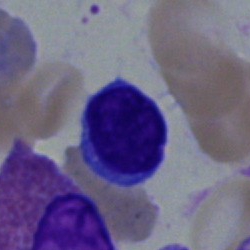

Morphology consistent with a lymphocyte.